Bone marrow aspirate smear; brightfield, 40× oil-immersion objective: 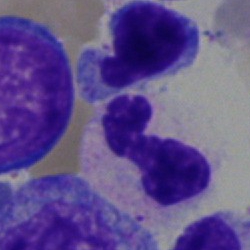 The classification is segmented neutrophil.